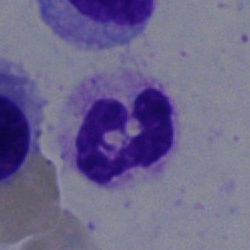Morphology — neutrophil (segmented).